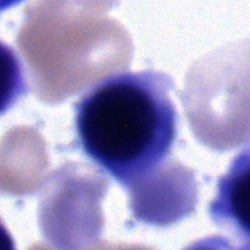 Q: Which cell type is shown here?
A: It is a normoblast.